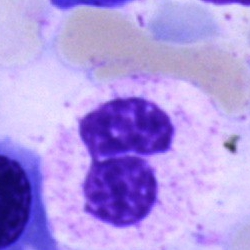 Cell at the center identified as a segmented neutrophil.